Bone marrow smear.
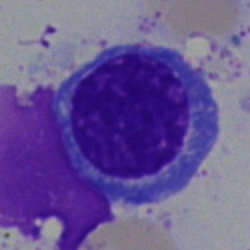
Nucleated red blood cell.